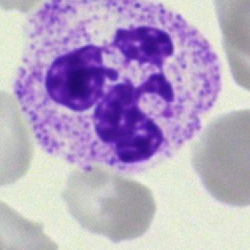Morphological class: neutrophil (segmented).